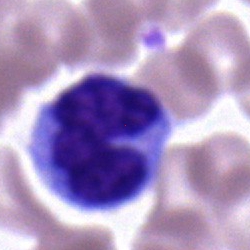 Bone marrow aspirate smear, cell at the center — monocyte.